Bone marrow smear; image size 250×250; May-Grünwald-Giemsa/Pappenheim stain — 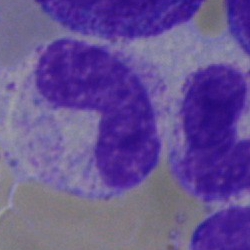Q: Identify the cell.
A: This is a stab cell.